Bone marrow aspirate smear.
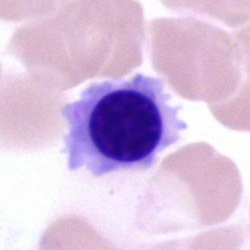Specimen: bone marrow smear.
Morphological class: normoblast.